Bone marrow smear
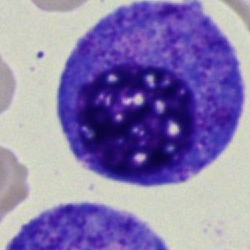 Morphology → promyelocyte.